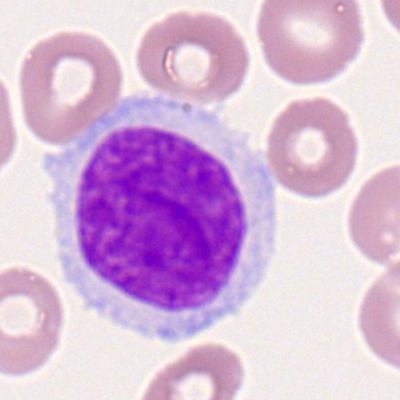

Morphological class: typical lymphocyte.